Bone marrow aspirate smear; Pappenheim-stained: 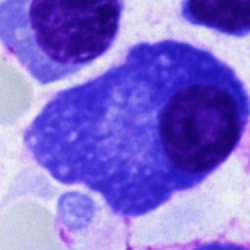A plasmacyte.